Bone marrow aspirate smear. MGG-stained. Cropped around one cell — 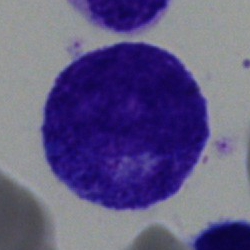

A promyelocyte.